Bone marrow aspirate smear.
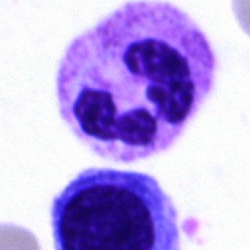Q: Identify the cell.
A: Polymorphonuclear neutrophil.